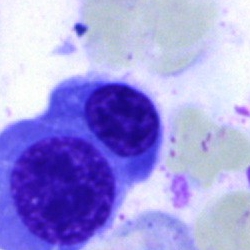 Morphology — nucleated red cell.